Bone marrow aspirate smear. Cropped around one cell: 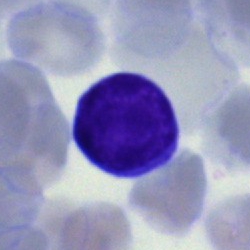 {"cell_type": "lymphocyte", "lineage": "lymphoid"}